Peripheral blood smear — 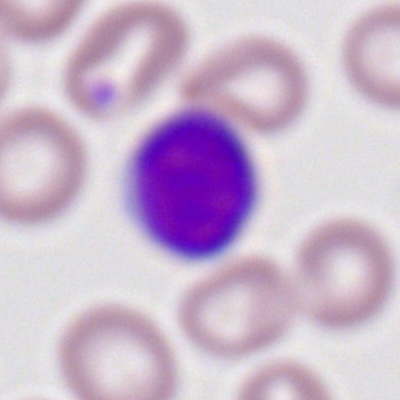

Q: Identify the cell.
A: This is a typical lymphocyte.